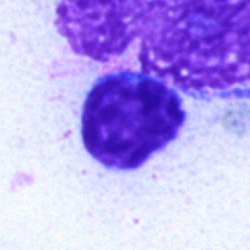Q: Which cell type is shown here?
A: It is a lymphocyte.